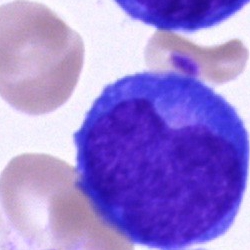
Impression → blast.